Bone marrow smear:
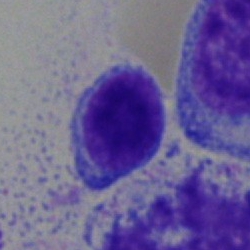

Impression → lymphocyte.